Bone marrow smear: 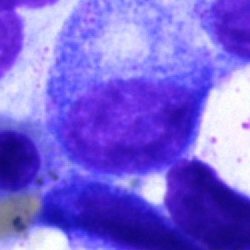

A progranulocyte.